May-Grünwald-Giemsa/Pappenheim stain. Bone marrow smear. Image size 250×250.
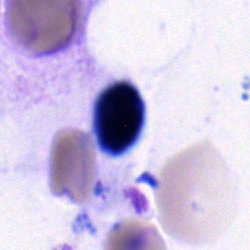 Q: Which cell type is shown here?
A: A lymphocyte.